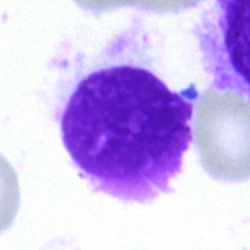
Q: What is shown here?
A: Artifact.